Field centered on one cell · bone marrow aspirate smear:
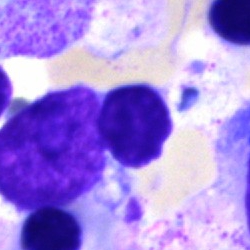Q: What is shown here?
A: This is an artefact.